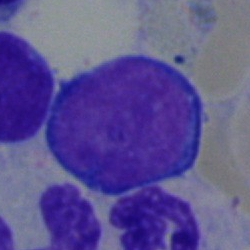
Morphology — pronormoblast.